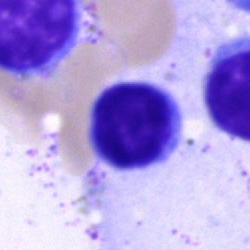{"cell_type": "lymphocyte", "lineage": "lymphoid"}